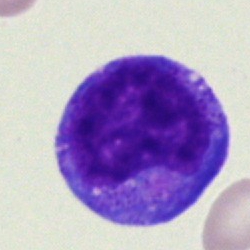 Q: What type of cell is this?
A: This is a blast.